Bone marrow aspirate smear — 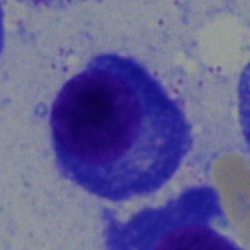

The morphological class is plasma cell.